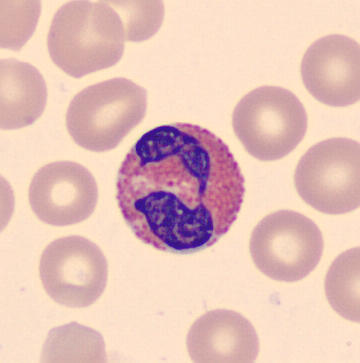 Specimen: peripheral blood smear.
Cell: eosinophilic granulocyte.
Lineage: myeloid.